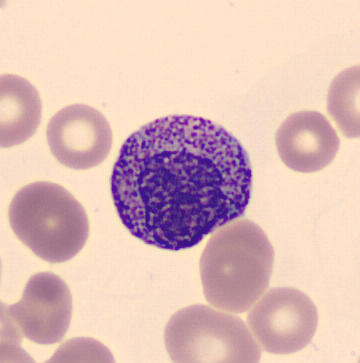 Peripheral blood film. CellaVision DM96. May-Grünwald-Giemsa-stained. Morphology → promyelocyte.